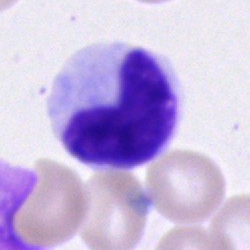
Q: What type of cell is this?
A: Metamyelocyte.